Image size 250×250 · bone marrow smear · 40× objective, oil immersion.
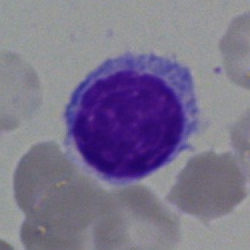
Q: Identify the cell.
A: It is a lymphocyte.